40× oil immersion. Bone marrow aspirate smear. May-Grünwald-Giemsa/Pappenheim stain — 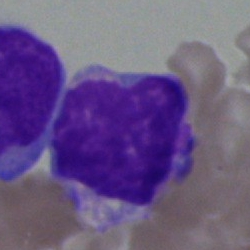

The cell shown is a blast.